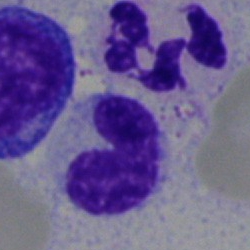Bone marrow aspirate smear, cell at the center — band-form neutrophil.